Bone marrow smear — 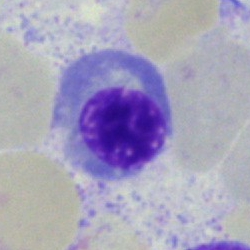
Specimen: bone marrow aspirate smear.
Cell: nucleated red blood cell.
Lineage: erythroid.